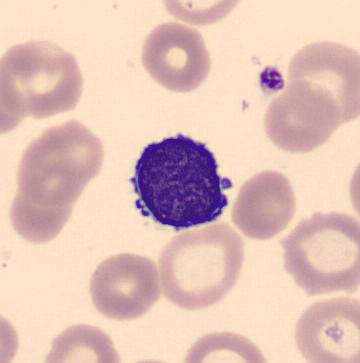
Q: What type of cell is this?
A: It is a lymphocyte.